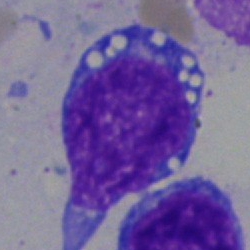 Specimen: bone marrow aspirate smear.
Classification: blast.